Bone marrow aspirate smear:
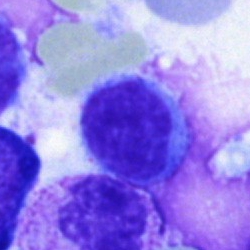

Morphological class: lymphocyte.